Bone marrow smear. May-Grünwald-Giemsa/Pappenheim stain.
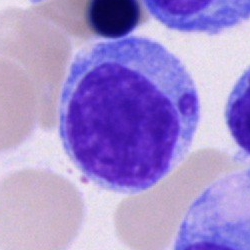
The cell shown is a plasmacyte.